Bone marrow aspirate smear.
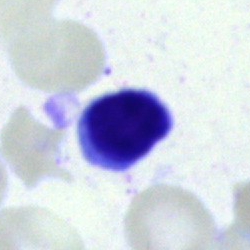Specimen: bone marrow aspirate smear.
Cell: lymphocyte.
Lineage: lymphoid.